Bone marrow aspirate smear
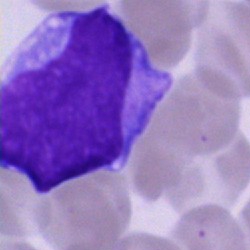

Classification: blast.